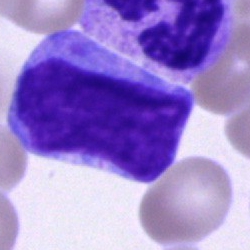

Single-cell crop from a bone marrow smear: blast cell.